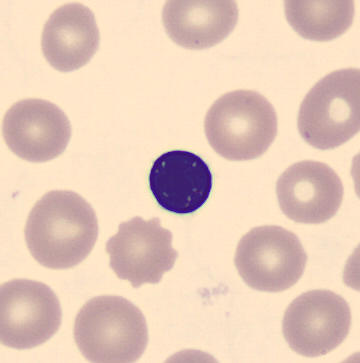

Image: MGG-stained. Peripheral blood film. Field centered on one cell.
Classification = erythroblast.